Bone marrow aspirate smear · 250×250 px · brightfield microscopy, 40× oil immersion.
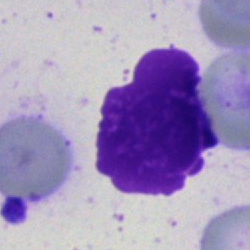
Specimen: bone marrow smear.
Morphological class: artefact.